Brightfield microscopy, 40× oil immersion. Bone marrow aspirate smear:
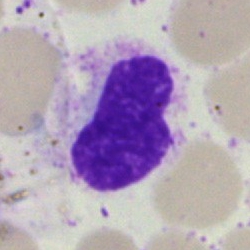{"cell_type": "artifact"}